Bone marrow aspirate smear. Cropped around one cell — 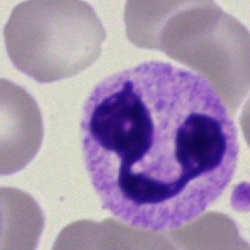

Impression — segmented neutrophil.